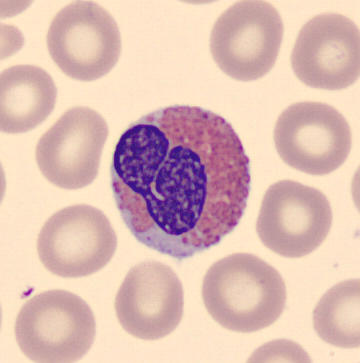 Single-cell crop.

Specimen: peripheral blood smear.
Classification: eosinophil.
Lineage: myeloid.